Bone marrow aspirate smear:
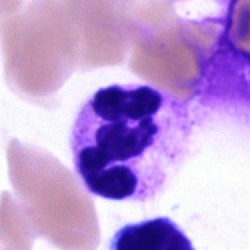Morphology → segmented neutrophil.